Peripheral blood film.
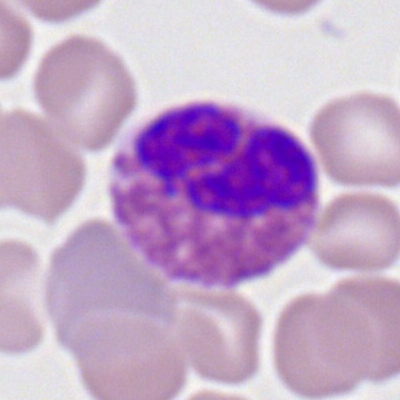 Impression — eosinophilic granulocyte.